Brightfield microscopy, 40× oil immersion · single-cell crop · bone marrow smear — 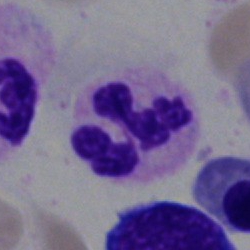

Morphological class: polymorphonuclear neutrophil.